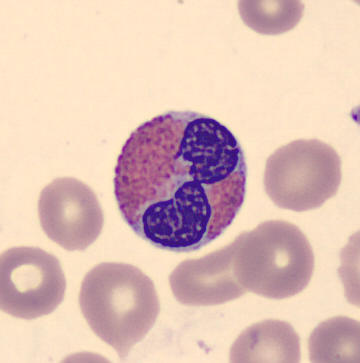
An eosinophilic granulocyte on a peripheral blood smear.